May-Grünwald-Giemsa/Pappenheim stain. Bone marrow smear. Brightfield microscopy, 40× oil immersion:
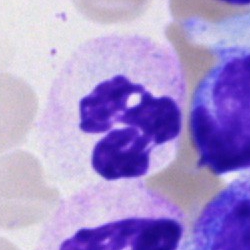

The cell shown is a polymorphonuclear neutrophil.